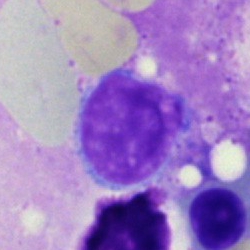

Classification = lymphocyte.